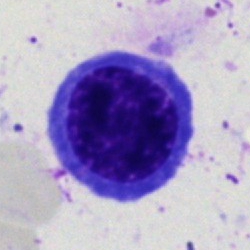 Q: What is shown here?
A: It is a nucleated red cell.